Bone marrow aspirate smear; May-Grünwald-Giemsa stain:
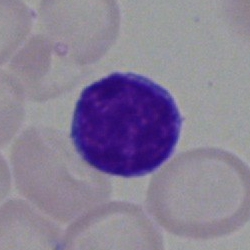 Morphology — lymphocyte.